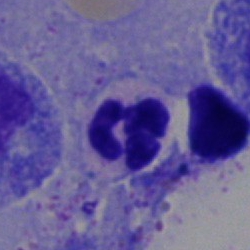Morphology → polymorphonuclear neutrophil.